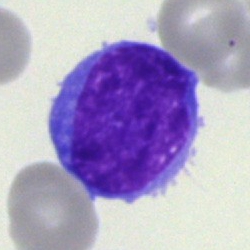Morphology → blast.